Bone marrow aspirate smear — 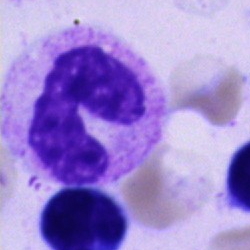 {"cell_type": "neutrophil (segmented)"}